40× objective, oil immersion · bone marrow aspirate smear
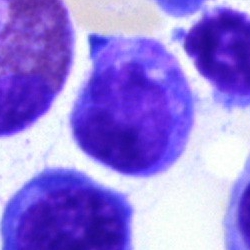Specimen: bone marrow aspirate smear.
Classification: lymphocyte.
Lineage: lymphoid.